Bone marrow smear; May-Grünwald-Giemsa stain; cell of interest centered in the field.
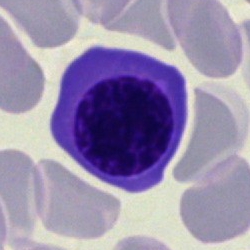Cell at the center identified as a normoblast.